Pappenheim-stained; bone marrow smear:
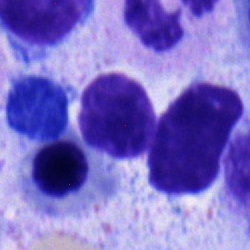 Classification — lymphocyte.